Bone marrow aspirate smear
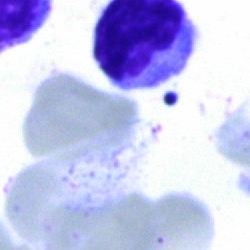

Q: Identify the cell.
A: This is a lymphocyte.